Bone marrow smear.
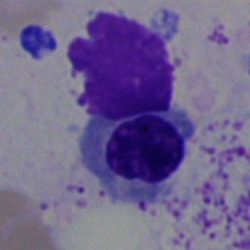 Cell at the center identified as a normoblast.